Bone marrow smear · brightfield, 40× oil-immersion objective · field centered on one cell:
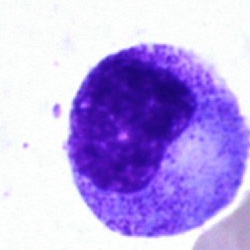

Cell at the center identified as a metamyelocyte.